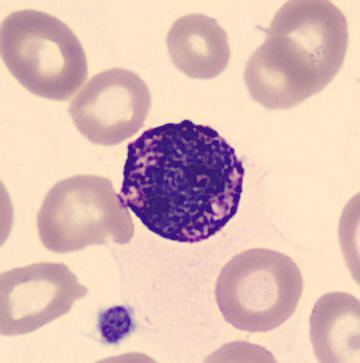

Image: Peripheral blood film.
Q: What type of cell is this?
A: It is a basophilic granulocyte.